Cropped around one cell · brightfield microscopy, 40× oil immersion · bone marrow smear — 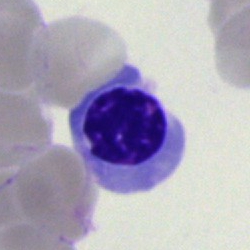 Showing a nucleated red blood cell.